Bone marrow aspirate smear:
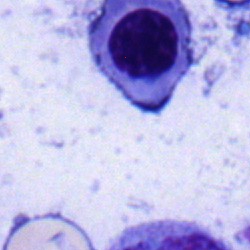

The cell shown is an erythroblast.